40× oil immersion. Bone marrow aspirate smear: 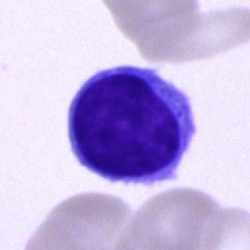
This is a lymphocyte.